Bone marrow aspirate smear.
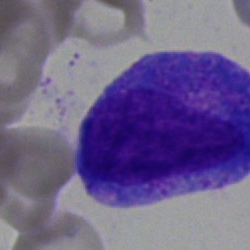Morphology consistent with a promyelocyte.